Peripheral blood film · 360×363 px
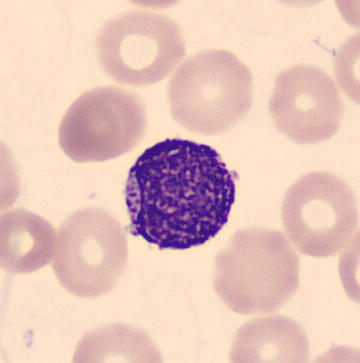

Specimen: peripheral blood smear.
Cell: myelocyte.